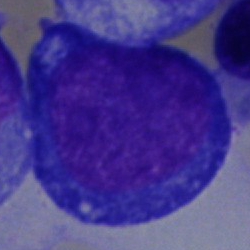Proerythroblast.